Bone marrow smear; single-cell crop: 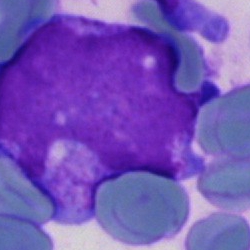

Morphology consistent with a blast cell.